Bone marrow aspirate smear. Cell of interest centered in the field.
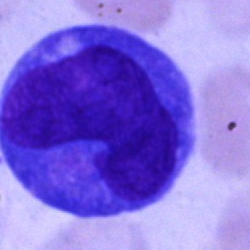

The cell is blast cell.